Bone marrow aspirate smear
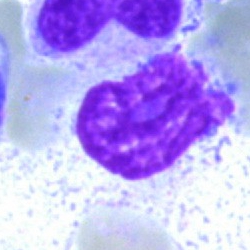

Cell at the center identified as an artifact.